Image size 400×400. Peripheral blood film. 100× oil immersion, 14.14 px/µm: 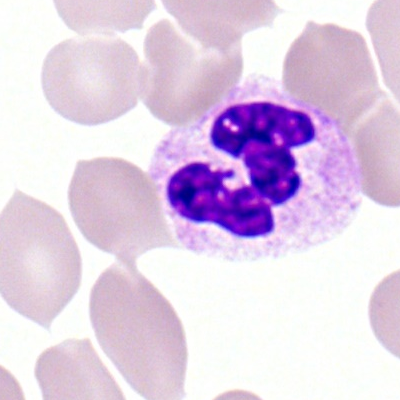Cell — segmented neutrophil.